Pappenheim-stained; cell of interest centered in the field; bone marrow aspirate smear:
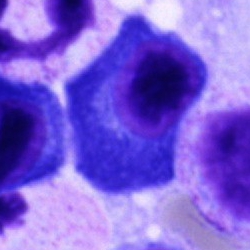

Specimen: bone marrow smear.
Classification: plasmacyte.